Field centered on one cell · bone marrow aspirate smear:
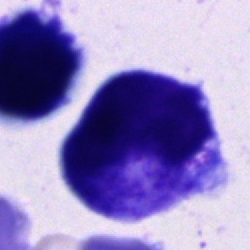 The cell is unidentifiable cell.